Bone marrow aspirate smear; May-Grünwald-Giemsa/Pappenheim stain.
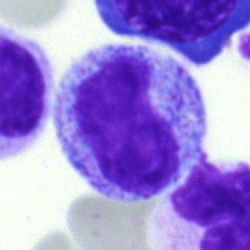 Impression → metamyelocyte.